Bone marrow smear — 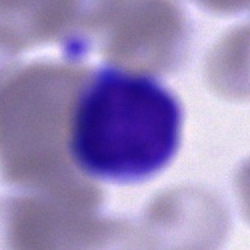 Cell type: artifact.